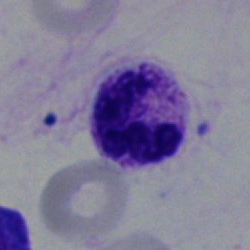 Q: What is the morphological classification of this cell?
A: A neutrophil (segmented).